Bone marrow aspirate smear. Brightfield microscopy, 40× oil immersion: 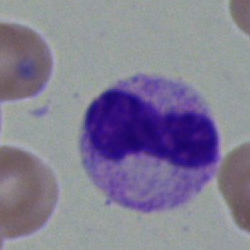
Classification — band-form neutrophil.